Bone marrow smear:
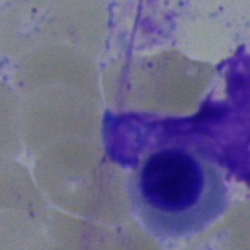
Specimen: bone marrow aspirate smear.
Morphological class: nucleated red cell.
Lineage: erythroid.